Bone marrow aspirate smear: 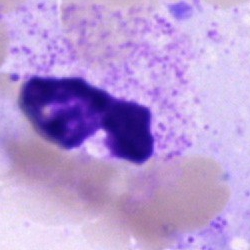
A polymorphonuclear neutrophil.